Cropped around one cell · bone marrow smear · image size 250×250: 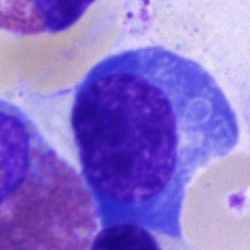 An erythroblast.